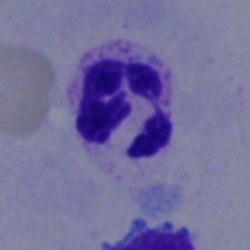 Morphology — segmented neutrophil.